Bone marrow aspirate smear:
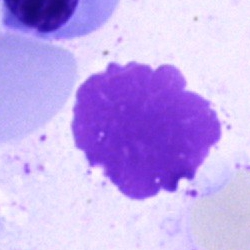Morphological class = artefact.